250 by 250 pixels · field centered on one cell · bone marrow smear.
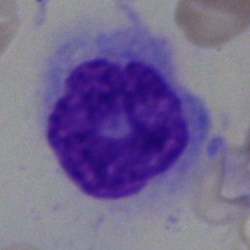
{"cell_type": "monocyte", "lineage": "myeloid"}